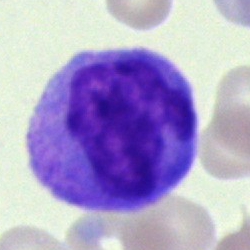

Classification — monocyte.